250×250 · bone marrow smear · field centered on one cell
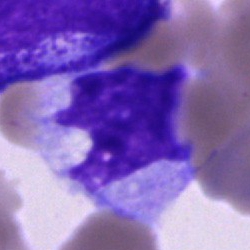 Morphology consistent with a monocyte.